40× oil immersion; bone marrow smear; image size 250×250: 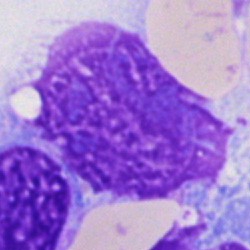This is an artefact.